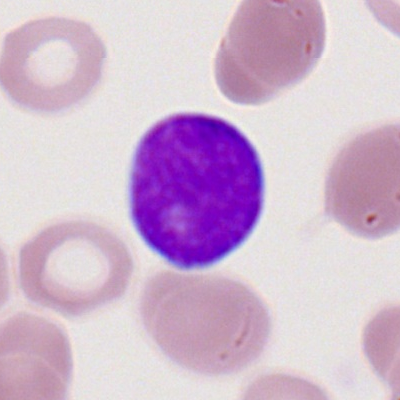

This is a myeloblast.